May-Grünwald-Giemsa/Pappenheim stain. Bone marrow aspirate smear. Field centered on one cell
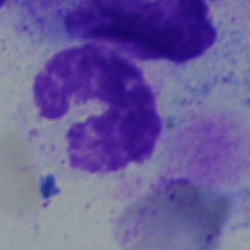 Morphology consistent with a band-form neutrophil.